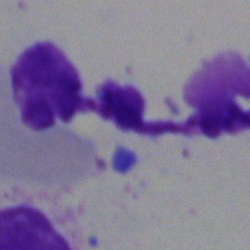
Bone marrow smear showing an artifact.